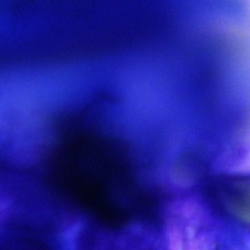
Q: What is shown here?
A: An artifact.